Bone marrow aspirate smear. 250 by 250 pixels — 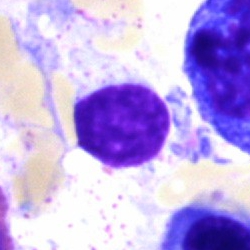 Classification — lymphocyte.